Bone marrow aspirate smear — 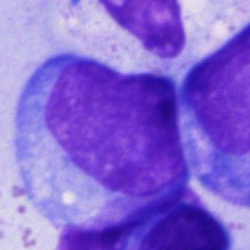 Impression — blast cell.